Field centered on one cell. Bone marrow smear — 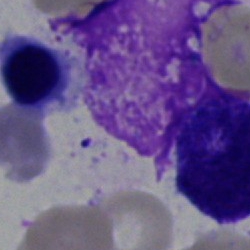

An artefact.